Bone marrow aspirate smear: 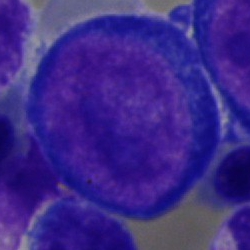 A proerythroblast.